Cropped around one cell. Romanowsky-type stain. Peripheral blood smear: 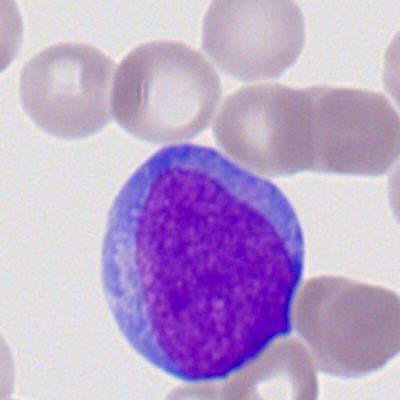 Specimen: peripheral blood smear.
Cell type: myeloblast.